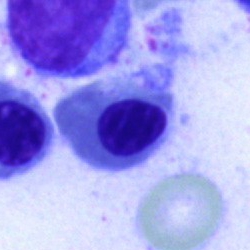 Showing a nucleated red blood cell.